Bone marrow aspirate smear; brightfield, 40× oil-immersion objective.
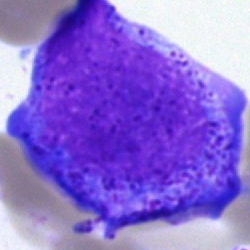Morphology — progranulocyte.